100× oil immersion, 14.14 px/µm. Peripheral blood film — 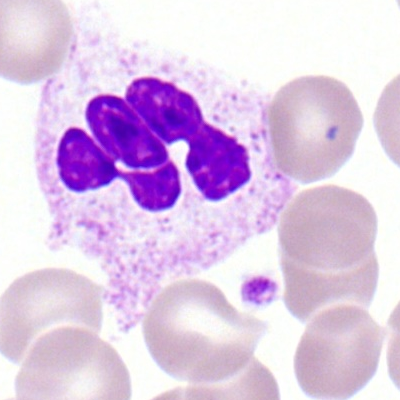

Classification: polymorphonuclear neutrophil.